Brightfield microscopy, 40× oil immersion; bone marrow smear:
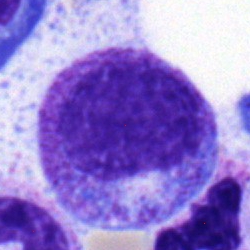Classification — myelocyte.